Bone marrow aspirate smear
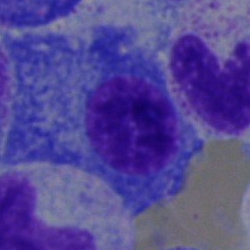

This is a plasmacyte.